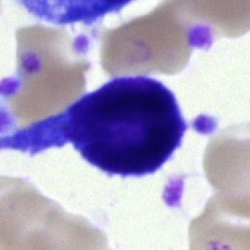Cell type — blast.